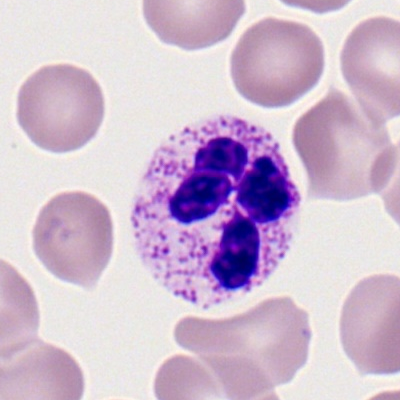

Morphology consistent with a neutrophil (segmented).